Field centered on one cell · bone marrow smear:
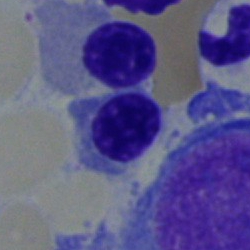

Cell at the center identified as an erythroblast.